Image size 250×250. Bone marrow aspirate smear — 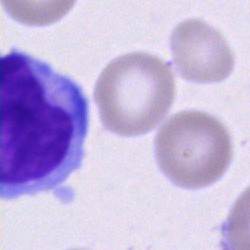Q: What is shown here?
A: Unidentifiable cell.